40× oil immersion. Bone marrow smear.
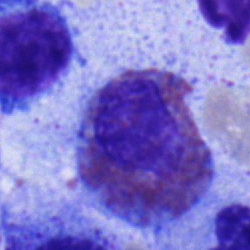
Morphology → eosinophil.